Bone marrow aspirate smear. May-Grünwald-Giemsa stain — 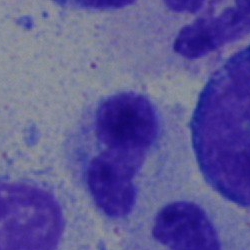 Stab cell.